Bone marrow aspirate smear: 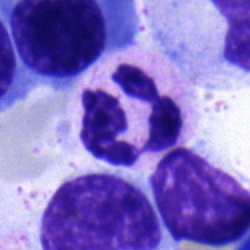Morphological class = segmented neutrophil.